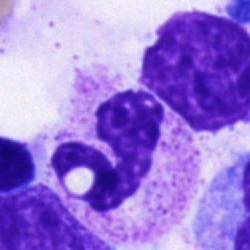

Cell type = segmented neutrophil.